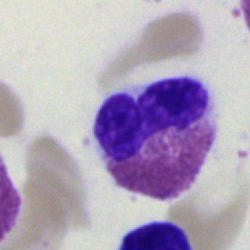 An eosinophilic granulocyte.